Peripheral blood smear: 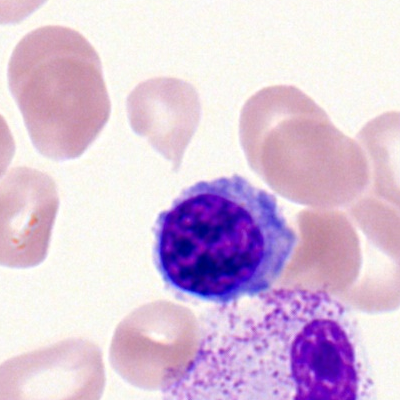 Showing a lymphocyte.